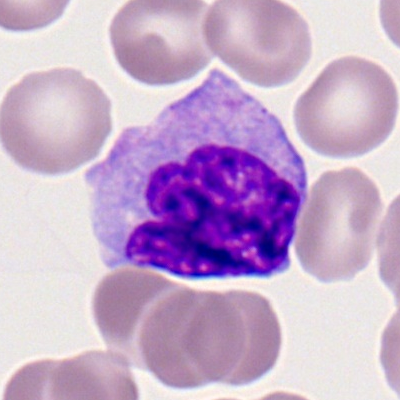Q: What is shown here?
A: A monocyte.